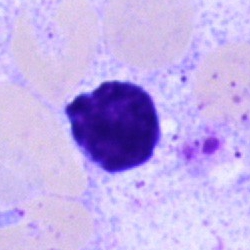
Q: Identify the cell.
A: This is a lymphocyte.